Bone marrow smear; image size 250×250.
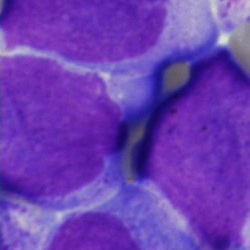 Cell at the center identified as a blast.